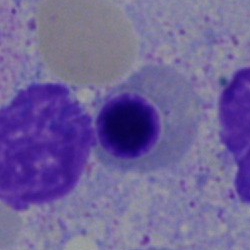 Specimen: bone marrow smear.
Cell: nucleated red cell.